Bone marrow aspirate smear · 250×250 px
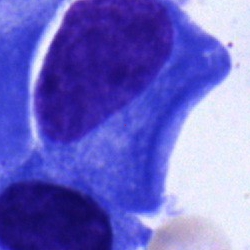
Specimen: bone marrow aspirate smear.
Morphological class: plasma cell.